Bone marrow aspirate smear.
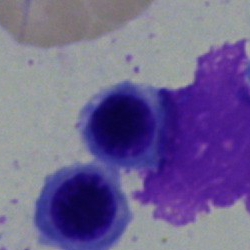

The cell is nucleated red cell.